Bone marrow aspirate smear
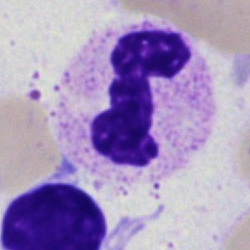
The classification is polymorphonuclear neutrophil.